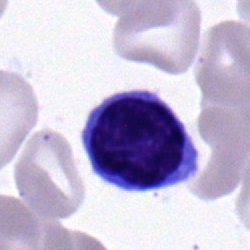
The morphological class is lymphocyte.